Field centered on one cell · bone marrow smear — 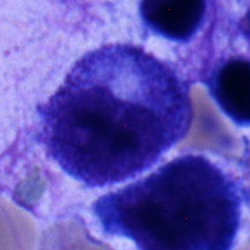

Cell at the center identified as a promyelocyte.